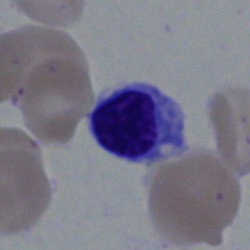 Cell — nucleated red blood cell.